Bone marrow aspirate smear
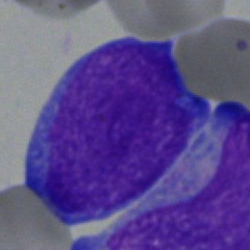
Classification: blast.